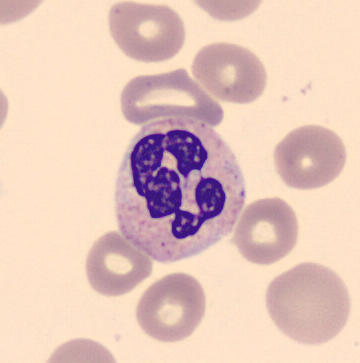 Peripheral blood film, cell at the center — segmented neutrophil.